Bone marrow aspirate smear · MGG-stained — 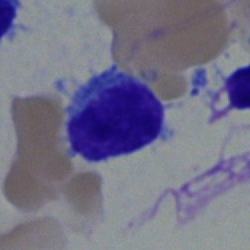The cell type is lymphocyte.